Cropped around one cell. Bone marrow smear. May-Grünwald-Giemsa stain: 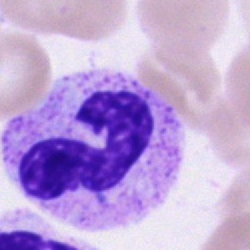Specimen: bone marrow smear.
Cell type: band-form neutrophil.